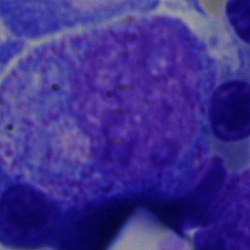The cell type is promyelocyte.